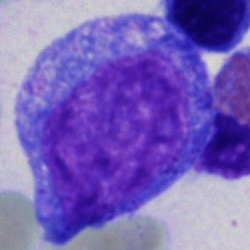

A progranulocyte on a bone marrow smear.